Cropped around one cell; bone marrow smear; brightfield, 40× oil-immersion objective — 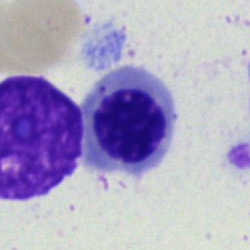Q: What is shown here?
A: It is a normoblast.